40× oil immersion · bone marrow aspirate smear — 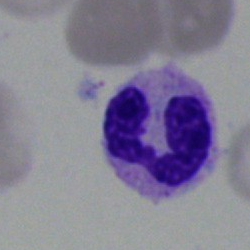
The cell shown is a segmented neutrophil.